Pappenheim-stained · 40× oil immersion · bone marrow smear — 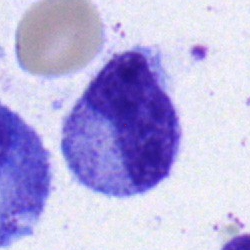 A metamyelocyte.